Bone marrow aspirate smear
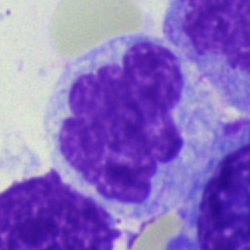

Morphological class = monocyte.